Bone marrow aspirate smear: 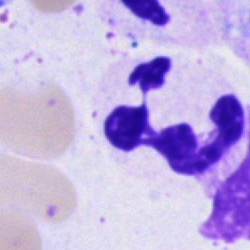
Morphology consistent with a polymorphonuclear neutrophil.